Bone marrow smear — 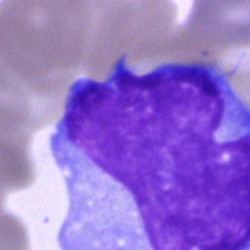The classification is monocyte.